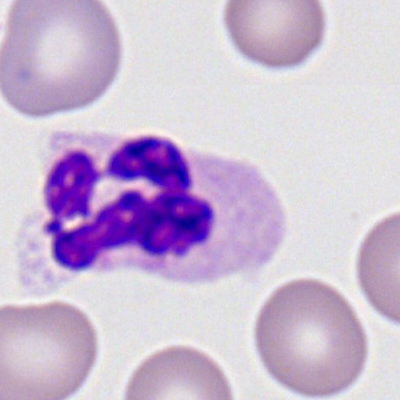
Morphological class = polymorphonuclear neutrophil.